Bone marrow aspirate smear; May-Grünwald-Giemsa/Pappenheim stain.
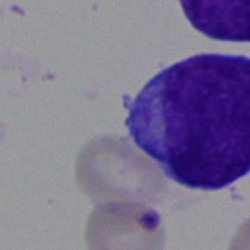
Q: Identify the cell.
A: A blast.